Bone marrow aspirate smear; May-Grünwald-Giemsa stain: 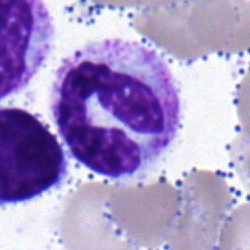

{"cell_type": "neutrophil (band)", "lineage": "myeloid"}